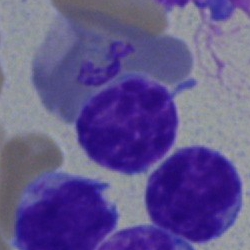 Bone marrow smear showing a lymphocyte.